Bone marrow aspirate smear · cell of interest centered in the field · brightfield microscopy, 40× oil immersion: 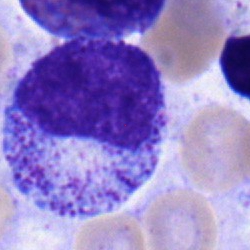

This is a myelocyte.